Bone marrow smear:
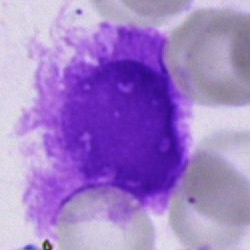

Showing an artifact.